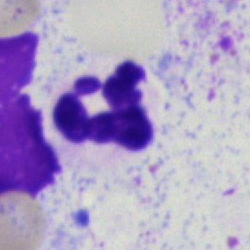

Specimen: bone marrow smear.
Morphological class: neutrophil (segmented).